Bone marrow smear
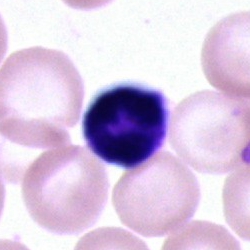 Cell type: unidentifiable cell.